Bone marrow smear — 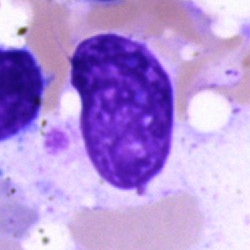

Morphological class = artifact.